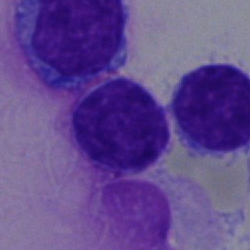Lymphocyte.